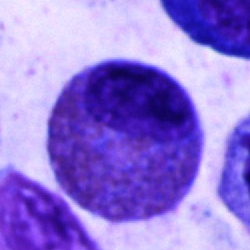
An eosinophilic granulocyte.